Peripheral blood film; 100× oil immersion: 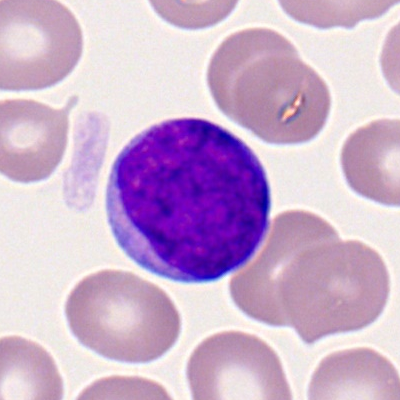

A myeloid blast.